Bone marrow aspirate smear: 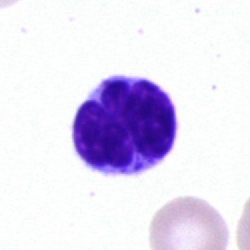

Morphology — lymphocyte.